Bone marrow smear:
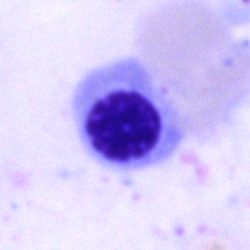
Specimen: bone marrow smear.
Morphological class: nucleated red blood cell.
Lineage: erythroid.